May-Grünwald-Giemsa/Pappenheim stain; bone marrow smear.
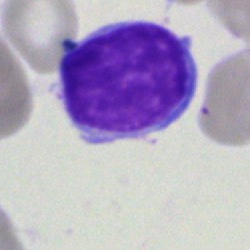Q: Which cell type is shown here?
A: It is a lymphocyte.